Cell of interest centered in the field; bone marrow smear; brightfield, 40× oil-immersion objective: 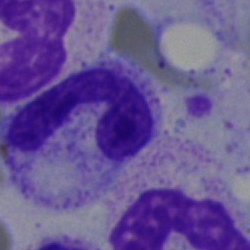

Cell type: segmented neutrophil.